Bone marrow aspirate smear.
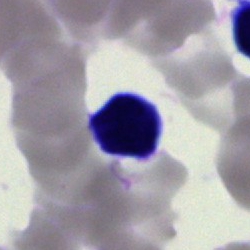

Lymphocyte.